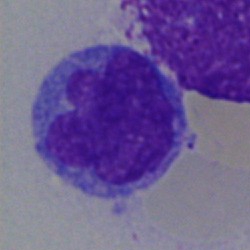Specimen: bone marrow aspirate smear.
Classification: monocyte.